Bone marrow aspirate smear: 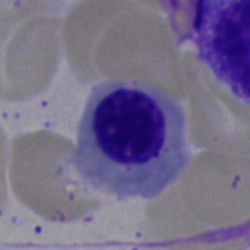Nucleated red cell.